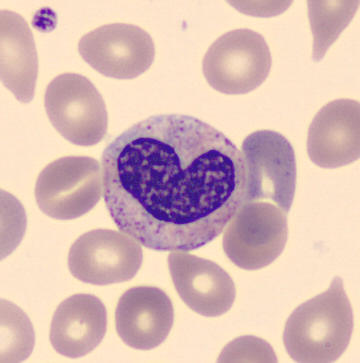

Morphology consistent with a metamyelocyte.

CellaVision DM96 · peripheral blood smear · single-cell crop.